Bone marrow aspirate smear; single-cell crop
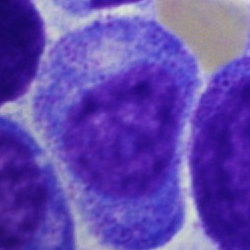
Specimen: bone marrow smear.
Cell: progranulocyte.